Peripheral blood film
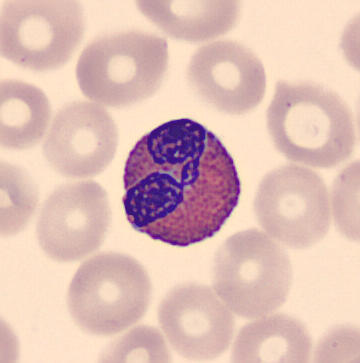 Specimen: peripheral blood smear.
Cell: eosinophilic granulocyte.
Lineage: myeloid.